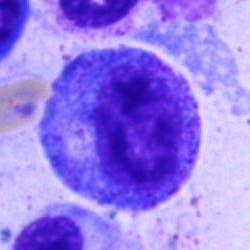

Specimen: bone marrow aspirate smear.
Cell type: promyelocyte.
Lineage: myeloid.